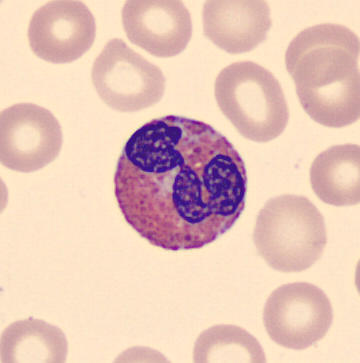
Q: What is this?
A: Eosinophilic granulocyte.
Preparation: Peripheral blood smear. MGG-stained. 360×363 px.